Bone marrow smear: 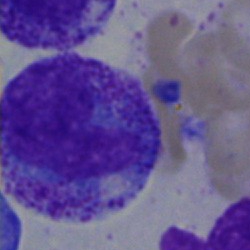
Q: Which cell type is shown here?
A: This is a promyelocyte.